Bone marrow aspirate smear:
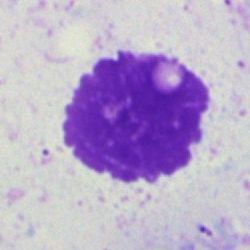

Showing an artifact.